Peripheral blood smear:
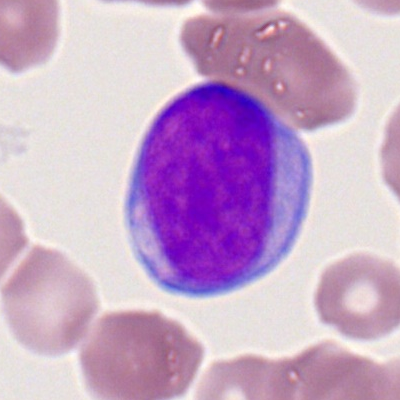

Showing a myeloid blast.